Peripheral blood film:
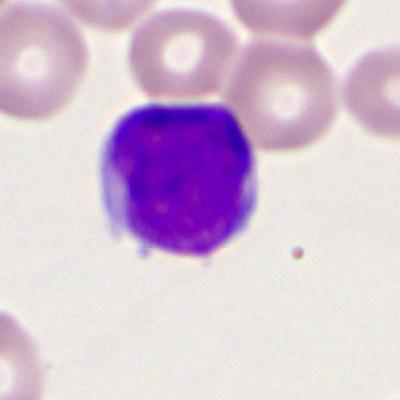

Impression — myeloid blast.